Bone marrow smear: 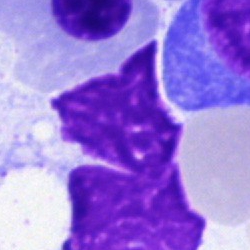 Cell type — artifact.